Field centered on one cell. Bone marrow aspirate smear. Image size 250×250
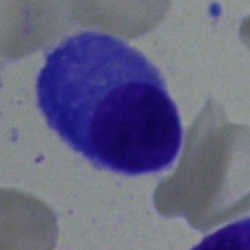

The cell type is plasmacyte.